Image size 250×250; bone marrow smear — 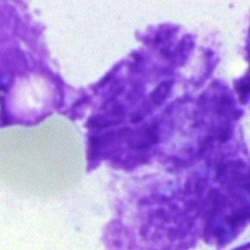

Cell — artefact.